Bone marrow aspirate smear:
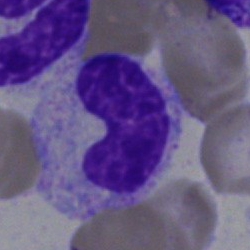
Classification: band neutrophil.